Bone marrow smear: 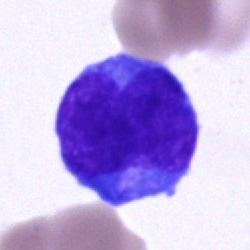 Classification = blast.